Cell of interest centered in the field. Peripheral blood film — 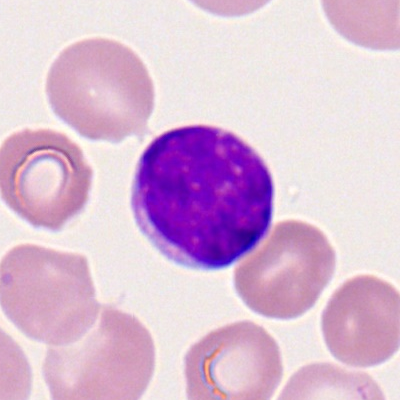 Cell at the center identified as a lymphocyte.